Bone marrow aspirate smear: 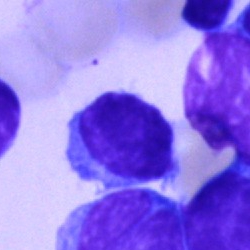Showing a lymphocyte.